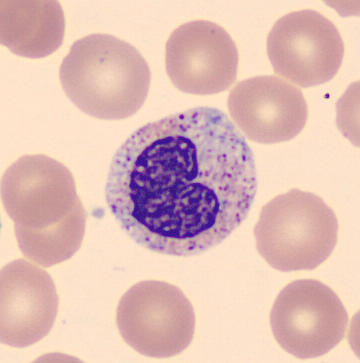Morphological class = metamyelocyte. Image: Peripheral blood film.